Bone marrow smear
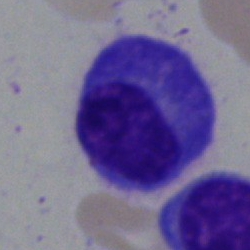 A plasma cell.